Bone marrow aspirate smear
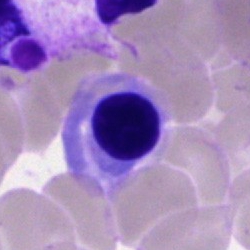 The cell type is erythroblast.